Bone marrow aspirate smear; cell of interest centered in the field
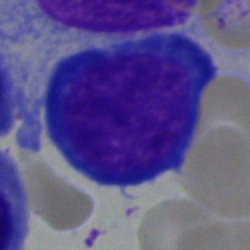 Q: Which cell type is shown here?
A: This is a proerythroblast.